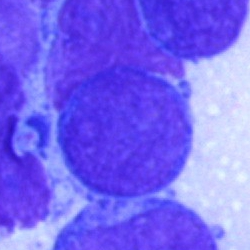

Bone marrow smear showing a blast cell.